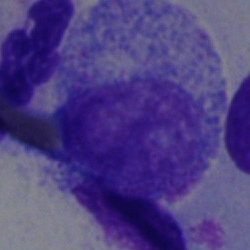 Promyelocyte.